Brightfield microscopy, 40× oil immersion; bone marrow aspirate smear — 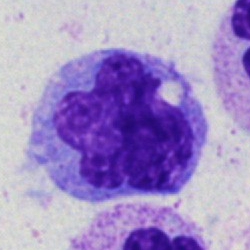
Morphological class = monocyte.